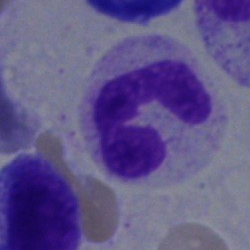Bone marrow aspirate smear, cell at the center — segmented neutrophil.